Bone marrow aspirate smear · cropped around one cell
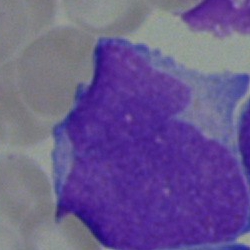 {"cell_type": "blast"}